Bone marrow smear; 250×250 px
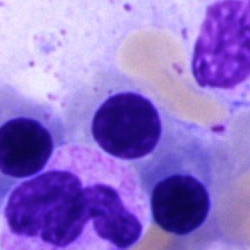
Morphology → erythroblast.